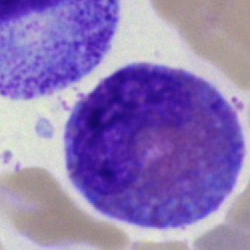

Q: Identify the cell.
A: Eosinophilic granulocyte.